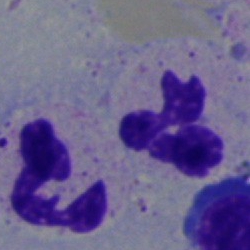
Morphology — polymorphonuclear neutrophil.